Bone marrow aspirate smear: 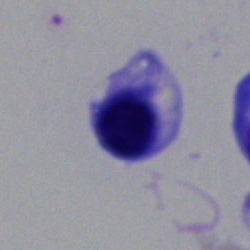
Morphology — nucleated red blood cell.